40× objective, oil immersion; bone marrow smear; May-Grünwald-Giemsa/Pappenheim stain: 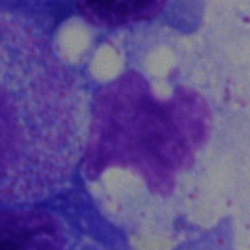

Q: What is shown here?
A: Artifact.